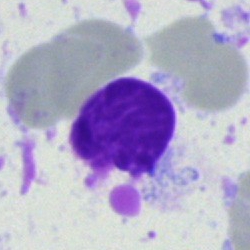

Bone marrow smear showing an artefact.